Bone marrow smear: 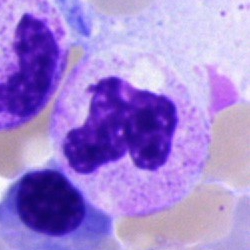 {"cell_type": "neutrophil (segmented)"}